Bone marrow smear: 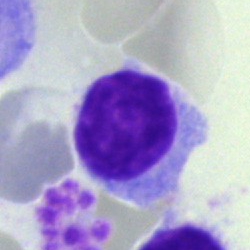{"cell_type": "hairy cell", "lineage": "lymphoid"}